250×250. Bone marrow aspirate smear: 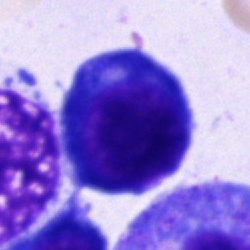

Morphology — proerythroblast.